Bone marrow smear:
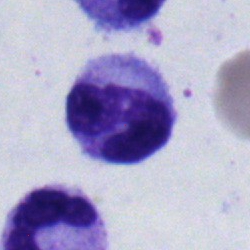

Q: What cell is this?
A: It is a band-form neutrophil.